Pappenheim-stained · bone marrow aspirate smear · 40× objective, oil immersion.
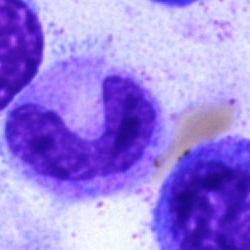

Specimen: bone marrow aspirate smear.
Cell: band-form neutrophil.